MGG-stained; bone marrow smear; image size 250×250:
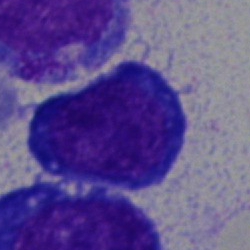
Morphological class = normoblast.